Bone marrow smear · cell of interest centered in the field · brightfield microscopy, 40× oil immersion:
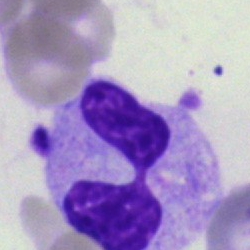Morphology consistent with a segmented neutrophil.